Bone marrow aspirate smear. Field centered on one cell. Image size 250×250:
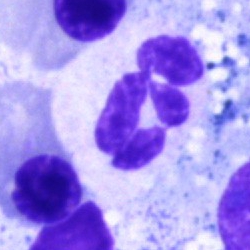{"cell_type": "segmented neutrophil", "lineage": "myeloid"}